Brightfield, 40× oil-immersion objective; bone marrow aspirate smear: 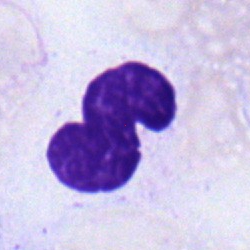
{"cell_type": "segmented neutrophil", "lineage": "myeloid"}